Bone marrow aspirate smear · field centered on one cell — 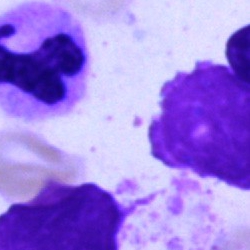 Morphological class: artifact.